Cell of interest centered in the field. Peripheral blood film. 100× oil immersion
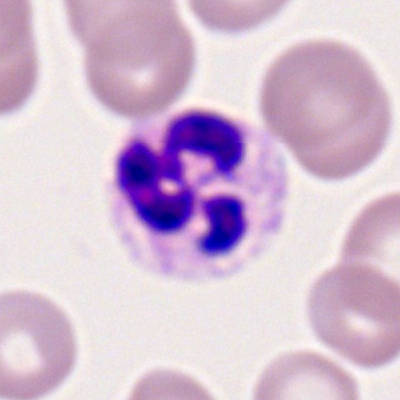

Q: What is the morphological classification of this cell?
A: Neutrophil (segmented).